Bone marrow aspirate smear
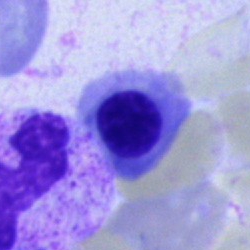

This is a nucleated red blood cell.